Bone marrow aspirate smear
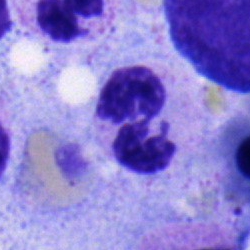
Showing a neutrophil (segmented).